Brightfield microscopy, 40× oil immersion; bone marrow aspirate smear; MGG-stained:
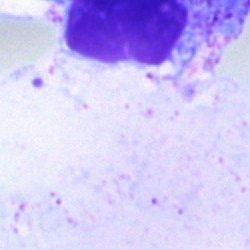

Morphological class — artefact.